40× objective, oil immersion. Bone marrow smear. 250×250 px
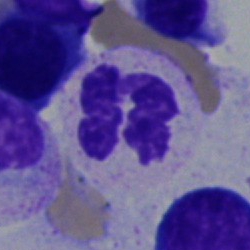Polymorphonuclear neutrophil.